Bone marrow smear. Image size 250×250 — 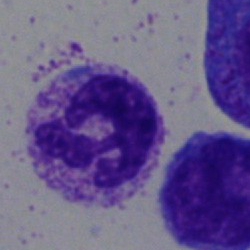Cell at the center identified as a polymorphonuclear neutrophil.